Bone marrow aspirate smear; May-Grünwald-Giemsa/Pappenheim stain.
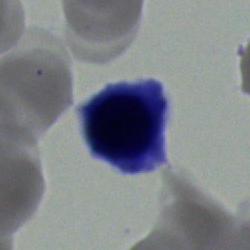

The cell shown is a normoblast.